Bone marrow aspirate smear · field centered on one cell — 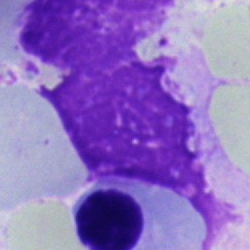 Q: What is shown here?
A: It is an artefact.